Cell of interest centered in the field · brightfield microscopy, 40× oil immersion · bone marrow smear.
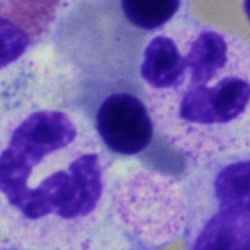 Impression — neutrophil (segmented).